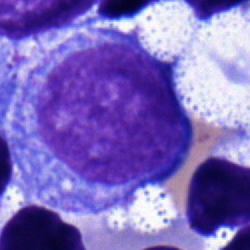

Specimen: bone marrow smear.
Classification: blast.